MGG-stained; bone marrow smear.
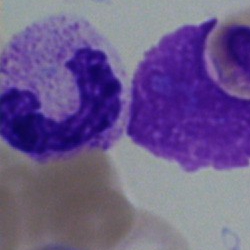

Q: What is the morphological classification of this cell?
A: This is a neutrophil (band).